Bone marrow aspirate smear. 250×250. 40× oil immersion — 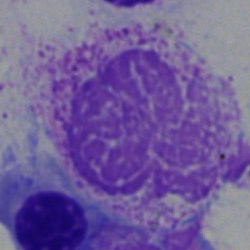
Q: What is shown here?
A: It is an artifact.